Bone marrow smear. Single-cell crop:
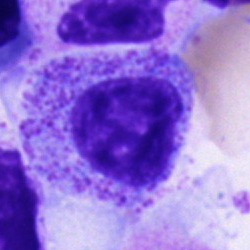
The morphological class is myelocyte.